Single-cell crop. 40× objective, oil immersion. Bone marrow smear: 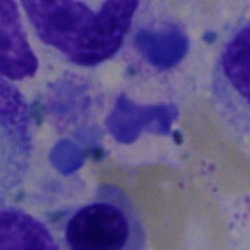 Morphology consistent with an artifact.